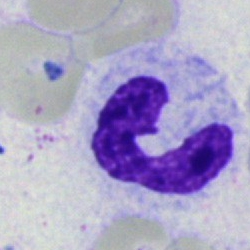

Cell at the center identified as a band-form neutrophil.